Bone marrow aspirate smear.
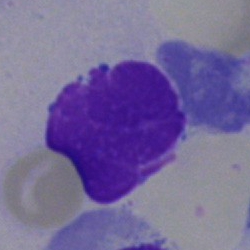

The cell shown is an artifact.